Bone marrow aspirate smear
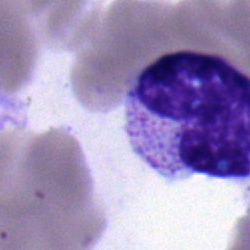 The cell shown is a metamyelocyte.